250×250 px; bone marrow smear
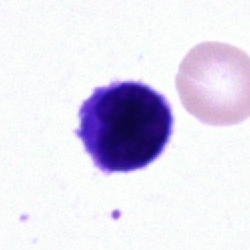Q: What cell is this?
A: This is an unidentifiable cell.